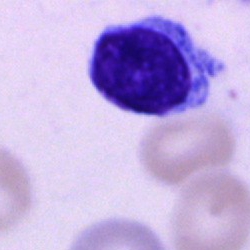Q: Which cell type is shown here?
A: This is a lymphocyte.